May-Grünwald-Giemsa/Pappenheim stain. Bone marrow aspirate smear:
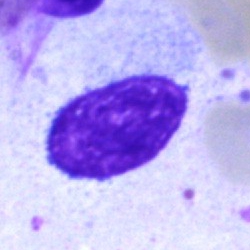

Specimen: bone marrow aspirate smear.
Morphological class: artefact.